Bone marrow smear — 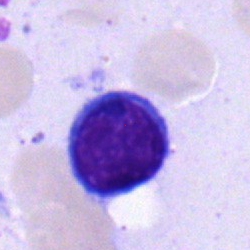This is a lymphocyte.